Bone marrow smear — 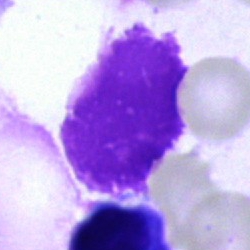

Cell type — artefact.